Cell of interest centered in the field. Bone marrow smear: 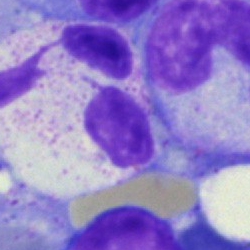
A neutrophil (segmented).